Bone marrow smear; May-Grünwald-Giemsa/Pappenheim stain; cropped around one cell
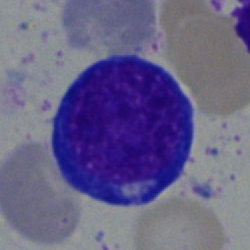

Specimen: bone marrow aspirate smear.
Morphological class: pronormoblast.
Lineage: erythroid.